Bone marrow smear — 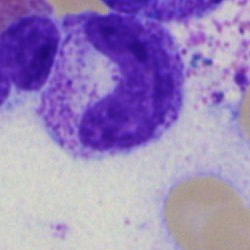Cell = band neutrophil.